Brightfield, 40× oil-immersion objective; bone marrow aspirate smear
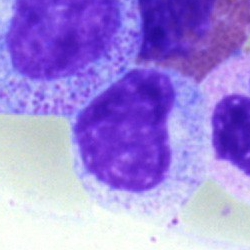
This is a metamyelocyte.